May-Grünwald-Giemsa/Pappenheim stain; bone marrow aspirate smear:
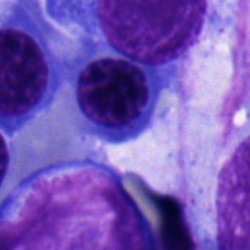 Q: What is the morphological classification of this cell?
A: This is a nucleated red blood cell.